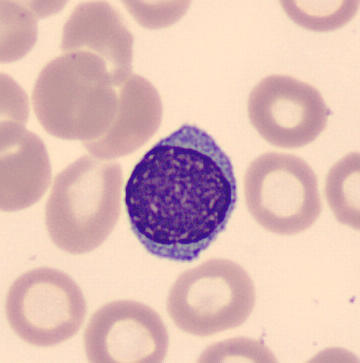Cell — lymphocyte. Preparation: Peripheral blood film.